250×250 · bone marrow smear — 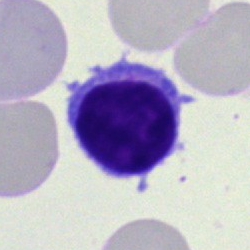 Q: What cell is this?
A: This is a lymphocyte.